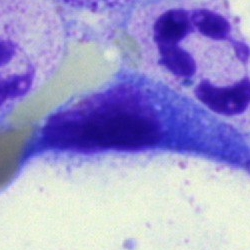Bone marrow aspirate smear, cell at the center — plasmacyte.